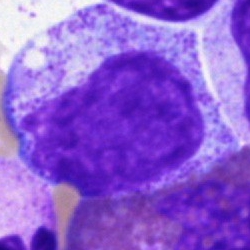Bone marrow smear showing a promyelocyte.